Bone marrow smear
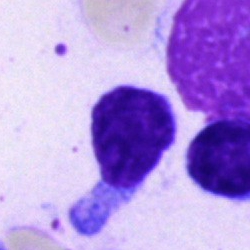
Morphology — lymphocyte.